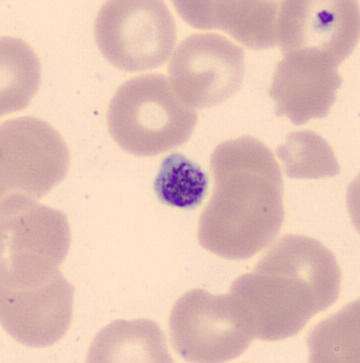

Image: Peripheral blood film · CellaVision DM96.
Cell type = thrombocyte.